Bone marrow smear · cell of interest centered in the field: 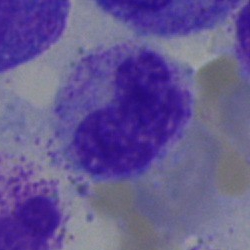 Cell at the center identified as a metamyelocyte.